250×250. Bone marrow smear.
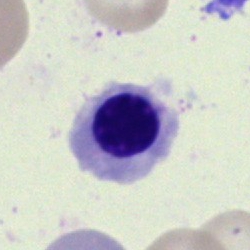 Cell: normoblast.